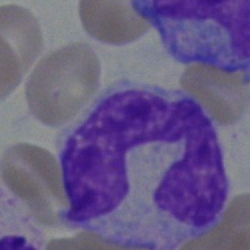

A monocyte.